Bone marrow aspirate smear: 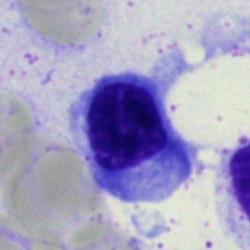Q: What is the morphological classification of this cell?
A: Normoblast.